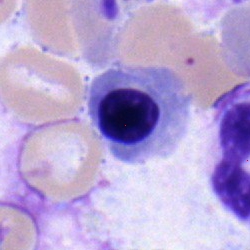

Specimen: bone marrow aspirate smear.
Cell type: normoblast.
Lineage: erythroid.